Bone marrow aspirate smear. Pappenheim-stained. Cropped around one cell.
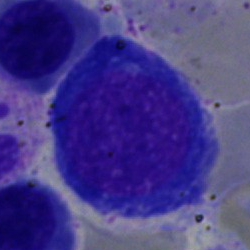 Erythroblast.